Bone marrow smear · single-cell crop.
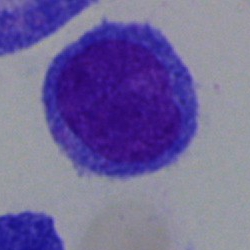Morphological class: blast cell.